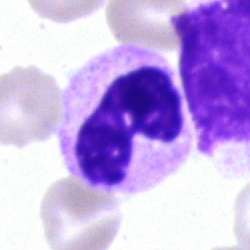
Cell at the center identified as a neutrophil (segmented).